MGG-stained; bone marrow smear.
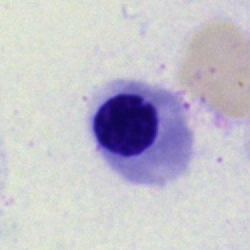
Specimen: bone marrow aspirate smear.
Cell type: nucleated red blood cell.